Bone marrow aspirate smear — 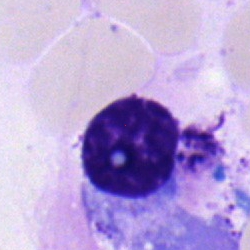 Cell type: plasma cell.